Bone marrow smear.
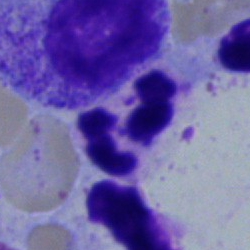

Q: What cell is this?
A: This is a neutrophil (segmented).